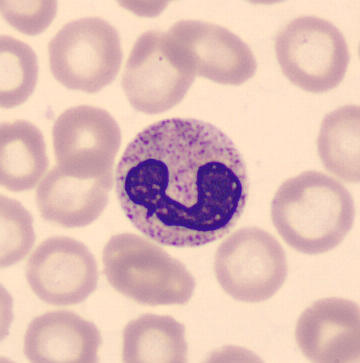

Q: What is the morphological classification of this cell?
A: This is a band neutrophil.

Image size 360×363. Cell of interest centered in the field. Peripheral blood film.